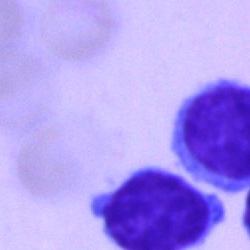Impression → lymphocyte.